250 by 250 pixels; bone marrow aspirate smear.
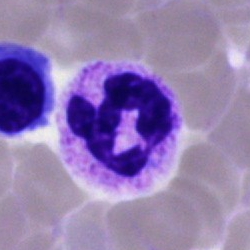

Impression → neutrophil (segmented).